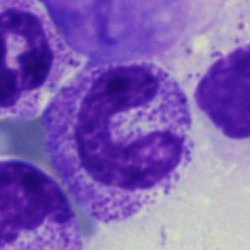

{"cell_type": "stab cell", "lineage": "myeloid"}